40× objective, oil immersion · bone marrow aspirate smear.
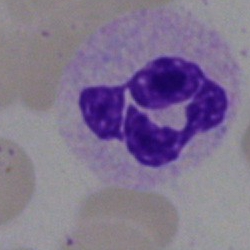
Specimen: bone marrow aspirate smear.
Cell: segmented neutrophil.
Lineage: myeloid.